400×400 · peripheral blood smear · 100× objective, oil immersion: 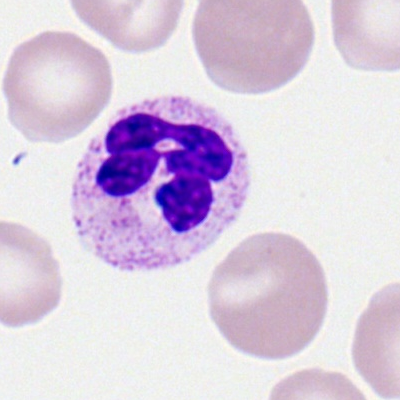 The cell type is segmented neutrophil.